Peripheral blood smear.
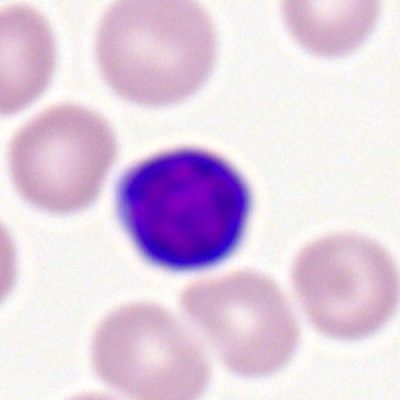 This is a typical lymphocyte.